Bone marrow smear — 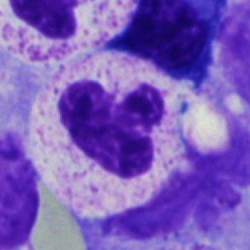
This is a neutrophil (segmented).